Bone marrow smear:
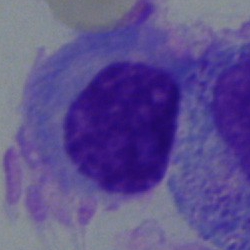Specimen: bone marrow aspirate smear.
Cell: plasma cell.
Lineage: lymphoid.